Cropped around one cell; 40× objective, oil immersion; bone marrow aspirate smear: 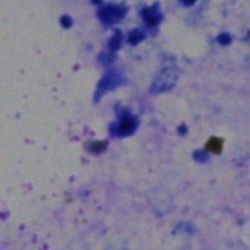Cell at the center identified as an artifact.